Brightfield microscopy, 40× oil immersion. Bone marrow smear.
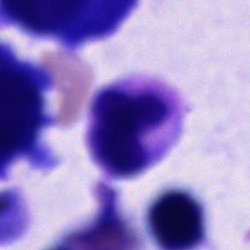 This is a polymorphonuclear neutrophil.